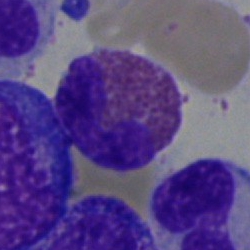
Morphology → eosinophilic granulocyte.